250 by 250 pixels · bone marrow aspirate smear: 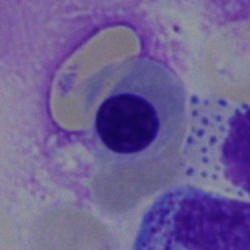Q: What is the morphological classification of this cell?
A: A nucleated red blood cell.